Bone marrow smear.
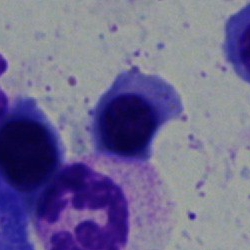
Morphology consistent with a nucleated red blood cell.